May-Grünwald-Giemsa/Pappenheim stain. Bone marrow smear — 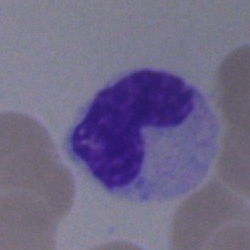

Q: What is the morphological classification of this cell?
A: A metamyelocyte.